May-Grünwald-Giemsa/Pappenheim stain; bone marrow smear — 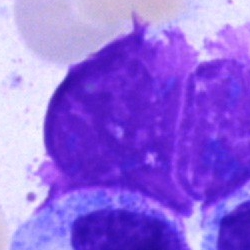

Cell: artefact.